Bone marrow aspirate smear
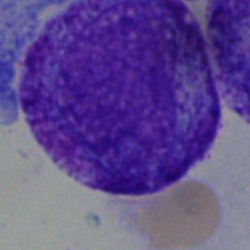 Classification = blast cell.